Bone marrow aspirate smear
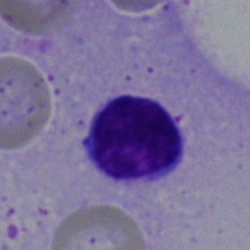Impression — lymphocyte.